Bone marrow aspirate smear
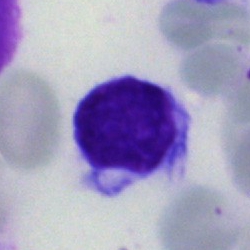

The classification is lymphocyte.